Bone marrow smear
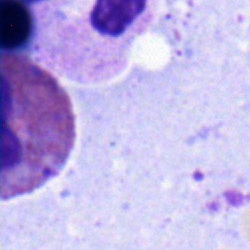

Q: What is shown here?
A: Eosinophil.